Field centered on one cell; brightfield, 40× oil-immersion objective; bone marrow aspirate smear: 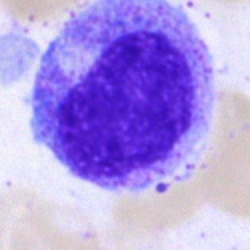 Specimen: bone marrow aspirate smear.
Classification: myelocyte.